Bone marrow aspirate smear:
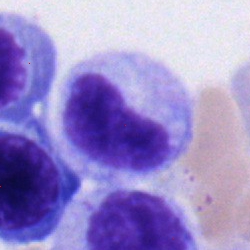

Morphology → metamyelocyte.